Bone marrow aspirate smear:
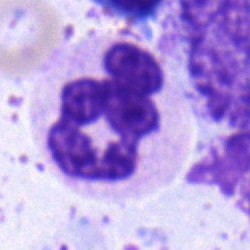Cell — segmented neutrophil.